Bone marrow aspirate smear; cropped around one cell:
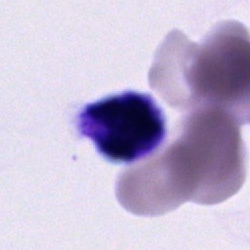 The cell type is unidentifiable cell.